Field centered on one cell · bone marrow aspirate smear — 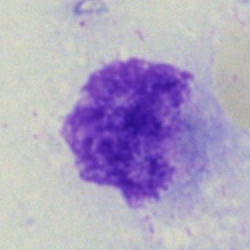

Classification: artifact.